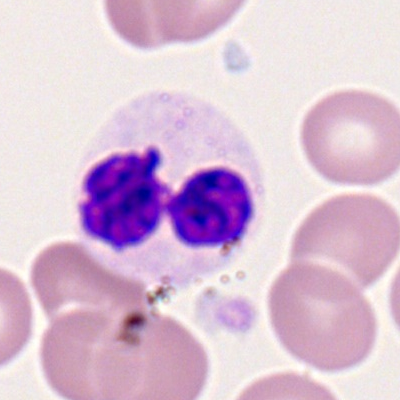

{"cell_type": "neutrophil (segmented)", "lineage": "myeloid"}